Bone marrow aspirate smear:
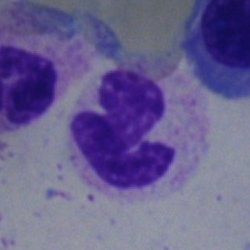
Polymorphonuclear neutrophil.